Bone marrow smear
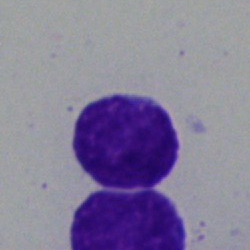

Impression → lymphocyte.